Peripheral blood film.
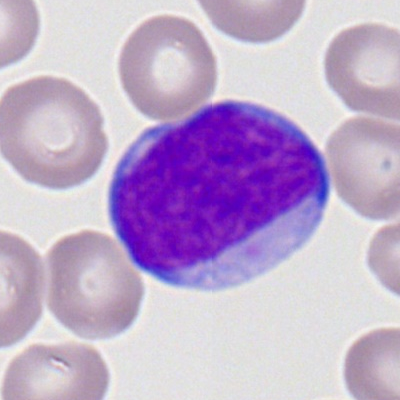

Morphology → myeloblast.